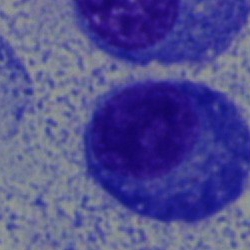
Specimen: bone marrow aspirate smear.
Morphological class: plasmacyte.